250×250 · bone marrow aspirate smear.
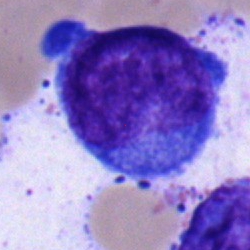 Blast.